Peripheral blood smear; cell of interest centered in the field.
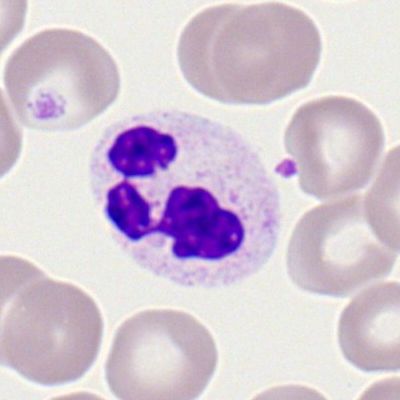

Morphology consistent with a polymorphonuclear neutrophil.